Bone marrow aspirate smear; field centered on one cell — 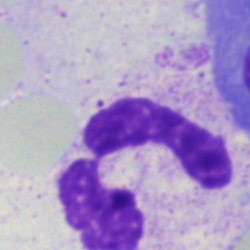
This is a segmented neutrophil.